Bone marrow aspirate smear — 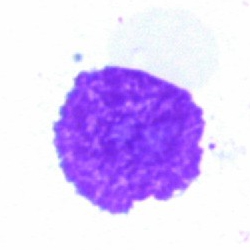Q: What is shown here?
A: An artefact.